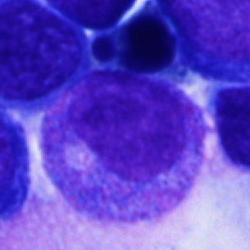

The cell shown is a progranulocyte.